Bone marrow aspirate smear
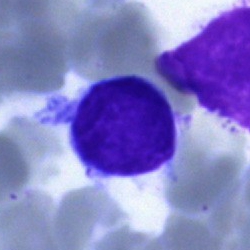 Lymphocyte.